Cell of interest centered in the field. Bone marrow smear — 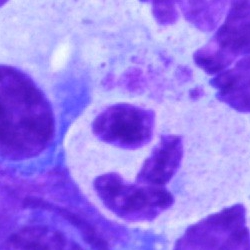

Q: What is the morphological classification of this cell?
A: Segmented neutrophil.